Bone marrow smear — 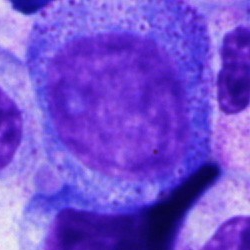

Q: Which cell type is shown here?
A: It is a promyelocyte.